Peripheral blood smear. 100× objective, oil immersion: 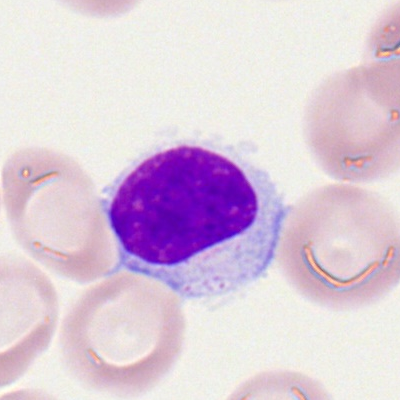A lymphocyte.